Peripheral blood film — 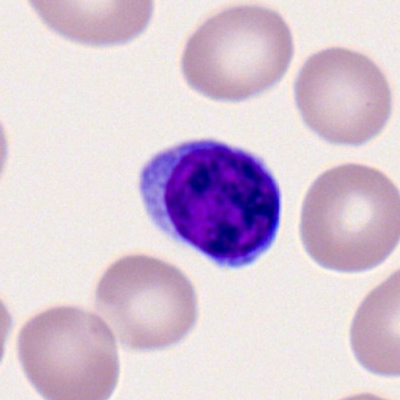
{"cell_type": "lymphocyte"}